Bone marrow aspirate smear.
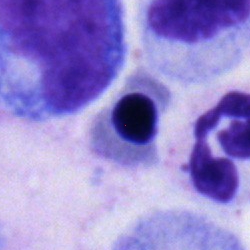

Specimen: bone marrow smear.
Morphological class: erythroblast.